Bone marrow aspirate smear. May-Grünwald-Giemsa/Pappenheim stain: 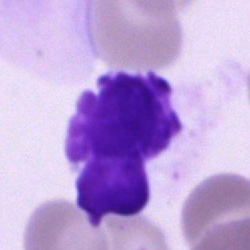Morphological class — artefact.